Single-cell crop. 250×250 px. Bone marrow aspirate smear:
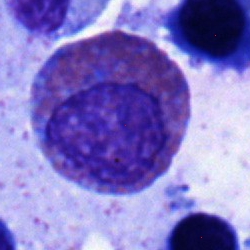
Cell at the center identified as an eosinophil.